Bone marrow aspirate smear: 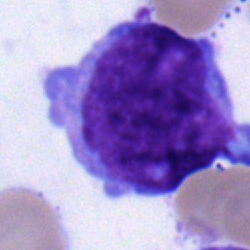
Morphology → blast.